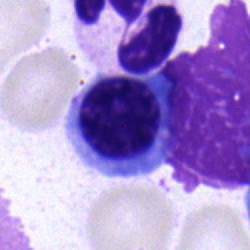

Erythroblast.